Cell of interest centered in the field. May-Grünwald-Giemsa/Pappenheim stain. Bone marrow aspirate smear.
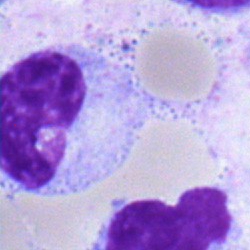
A metamyelocyte.